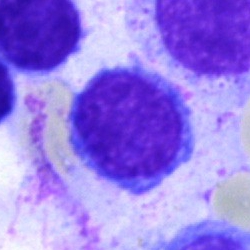 Impression — lymphocyte.